Bone marrow aspirate smear. MGG-stained. Brightfield microscopy, 40× oil immersion — 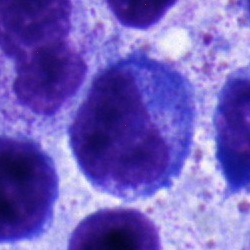

Q: What type of cell is this?
A: This is a promyelocyte.